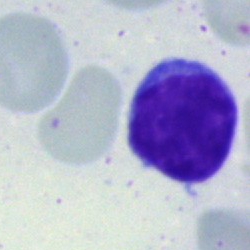 Classification — lymphocyte.